Brightfield microscopy, 40× oil immersion · 250 by 250 pixels · bone marrow smear — 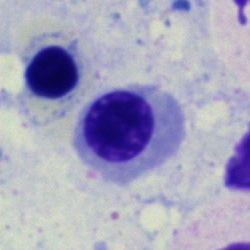

A nucleated red cell.